40× oil immersion; bone marrow aspirate smear
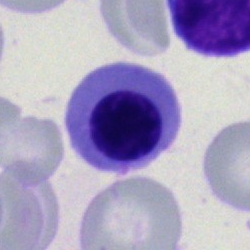A normoblast.